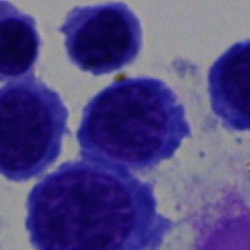 Morphological class: normoblast.